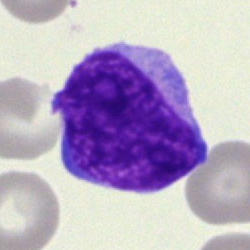 Impression → blast.